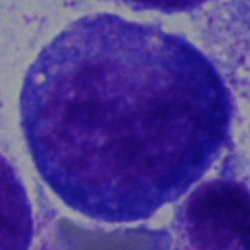
Specimen: bone marrow aspirate smear.
Cell: promyelocyte.
Lineage: myeloid.